Bone marrow aspirate smear. Pappenheim-stained: 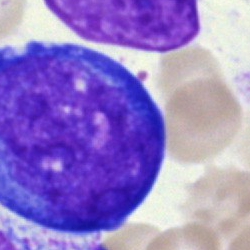
Cell: blast.